Field centered on one cell; bone marrow smear.
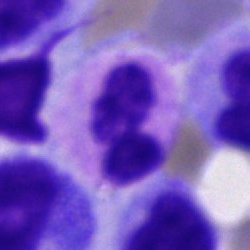 Cell at the center identified as a neutrophil (segmented).